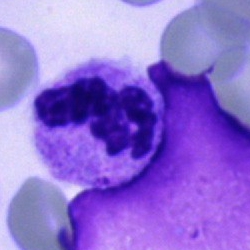

Q: Which cell type is shown here?
A: Polymorphonuclear neutrophil.